Brightfield, 40× oil-immersion objective · bone marrow smear:
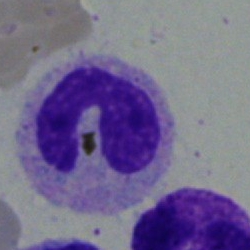
Specimen: bone marrow aspirate smear.
Morphological class: neutrophil (band).